Peripheral blood film — 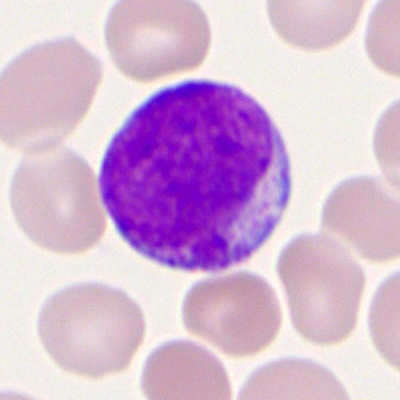

{"cell_type": "myeloid blast"}